Bone marrow smear — 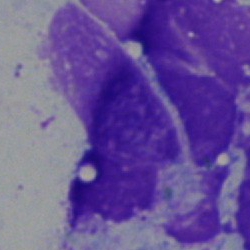 Classification: artefact.